Bone marrow smear: 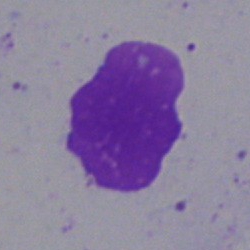 Specimen: bone marrow smear.
Classification: artefact.